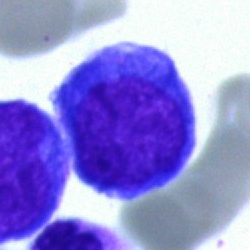

Specimen: bone marrow smear.
Cell: blast.